Bone marrow aspirate smear
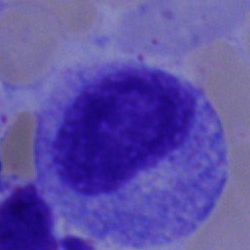Showing a progranulocyte.